Bone marrow aspirate smear. Field centered on one cell.
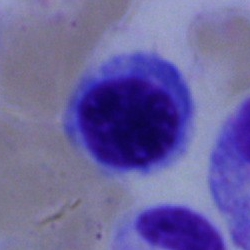

Specimen: bone marrow aspirate smear.
Morphological class: erythroblast.